Peripheral blood film — 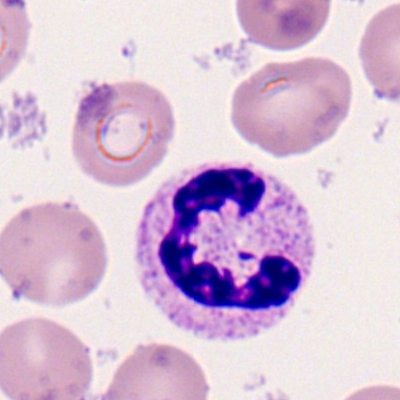 Cell type = neutrophil (segmented).